Single-cell crop. Bone marrow aspirate smear — 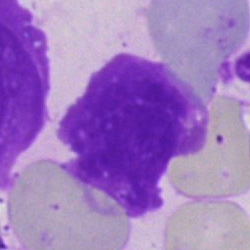
Q: What is shown here?
A: Artefact.